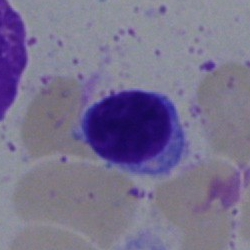 Single-cell crop from a bone marrow smear: lymphocyte.